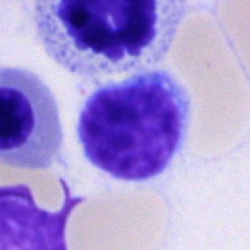Q: Identify the cell.
A: It is a lymphocyte.